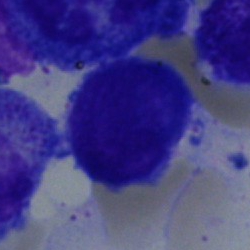

Bone marrow aspirate smear, cell at the center — blast.